Peripheral blood smear:
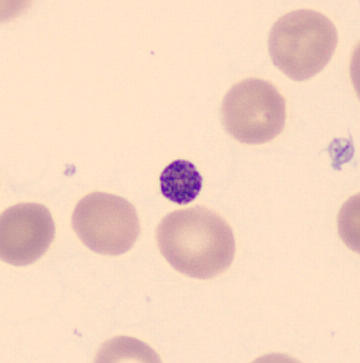Specimen: peripheral blood film.
Cell type: thrombocyte.